Bone marrow aspirate smear: 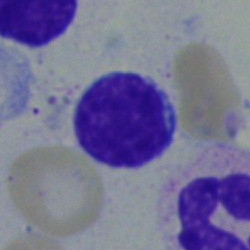

Q: What cell is this?
A: Lymphocyte.